Bone marrow aspirate smear
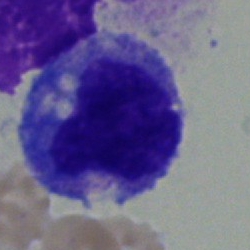Q: What is the morphological classification of this cell?
A: Monocyte.